Brightfield, 40× oil-immersion objective; bone marrow aspirate smear.
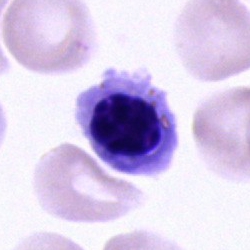

Cell = nucleated red cell.